Pappenheim-stained. Bone marrow aspirate smear
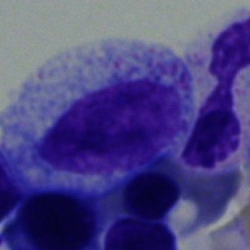 {"cell_type": "myelocyte", "lineage": "myeloid"}